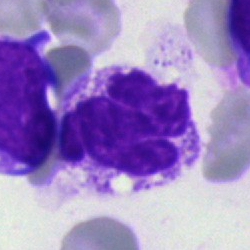 Cell type: neutrophil (segmented).